Bone marrow smear
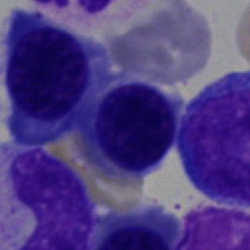
Showing an erythroblast.